Bone marrow aspirate smear · May-Grünwald-Giemsa stain.
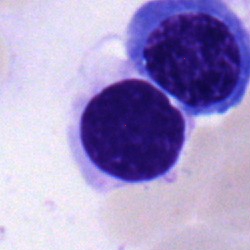 Morphology consistent with an erythroblast.